Bone marrow smear. May-Grünwald-Giemsa stain: 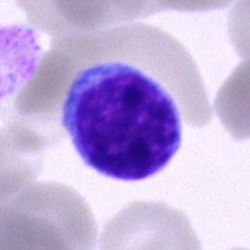

Cell type — lymphocyte.